Bone marrow smear.
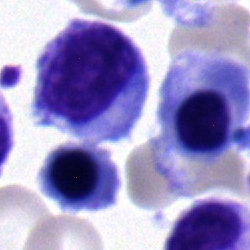
Impression — normoblast.